Peripheral blood smear. Cropped around one cell: 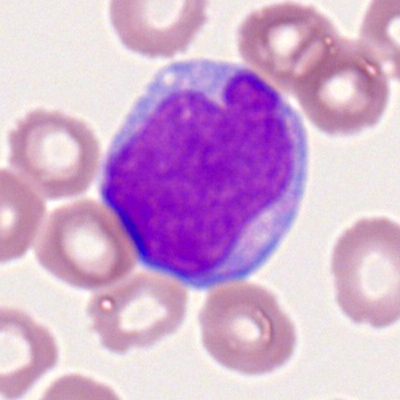Specimen: peripheral blood film.
Cell type: myeloid blast.
Lineage: myeloid.